Bone marrow smear:
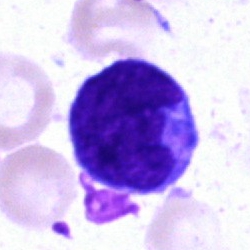 Q: What type of cell is this?
A: Blast cell.